Peripheral blood film.
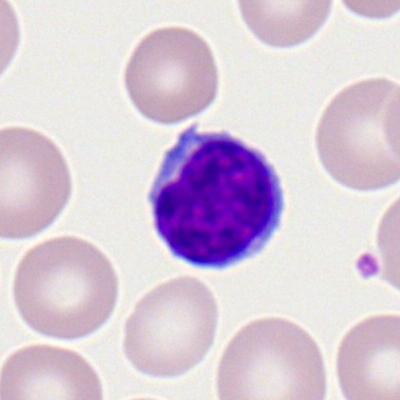

Cell at the center identified as a typical lymphocyte.